Bone marrow smear — 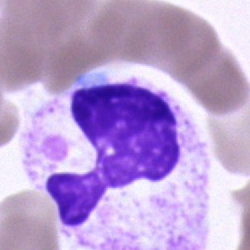Cell type: polymorphonuclear neutrophil.